May-Grünwald-Giemsa/Pappenheim stain. Bone marrow smear. Brightfield, 40× oil-immersion objective: 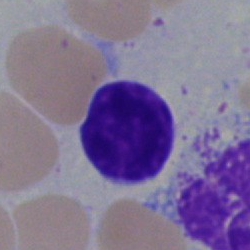Q: Which cell type is shown here?
A: Lymphocyte.